Bone marrow smear
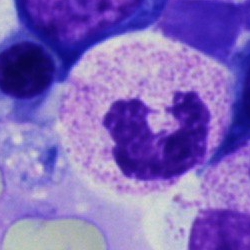Cell type: polymorphonuclear neutrophil.